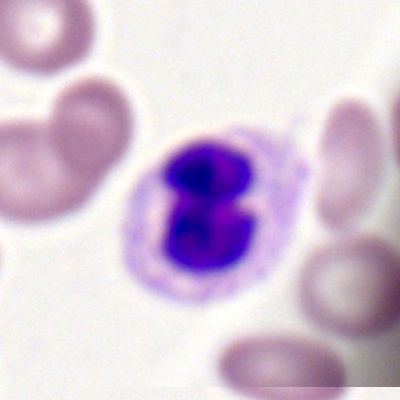{"cell_type": "neutrophil (segmented)", "lineage": "myeloid"}